Pappenheim-stained; bone marrow smear; 40× objective, oil immersion:
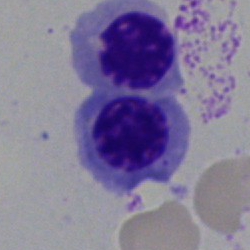 A nucleated red cell.